Bone marrow smear; brightfield microscopy, 40× oil immersion: 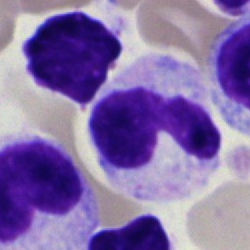A polymorphonuclear neutrophil.